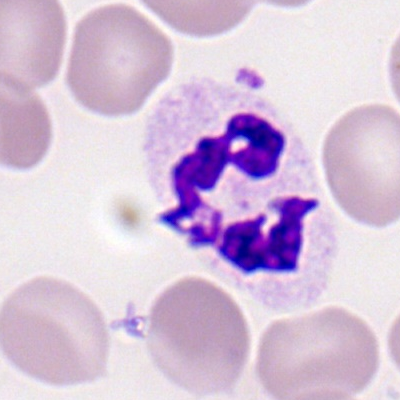Polymorphonuclear neutrophil.